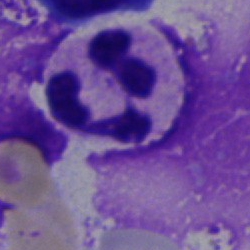
The cell is segmented neutrophil.